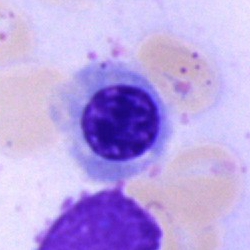
Cell type — normoblast.